Single-cell crop · bone marrow aspirate smear
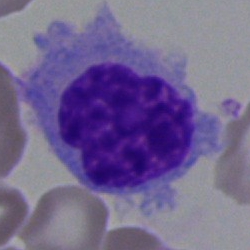

Q: Which cell type is shown here?
A: A hairy cell.